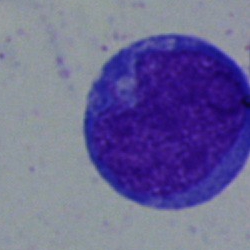 Q: What type of cell is this?
A: Blast.